Bone marrow aspirate smear. Pappenheim-stained
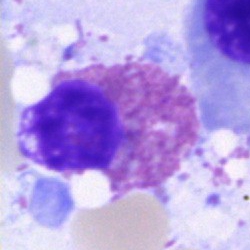
Morphological class = eosinophilic granulocyte.